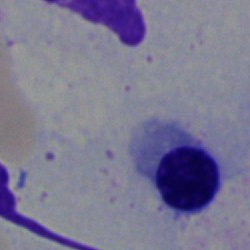

Bone marrow smear showing a normoblast.